Bone marrow aspirate smear. 250×250 — 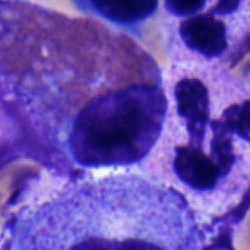 Cell at the center identified as a lymphocyte.